MGG-stained. Bone marrow smear.
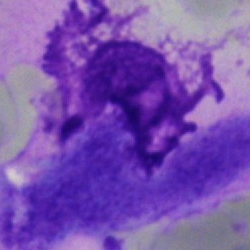This is an artifact.